Bone marrow aspirate smear · May-Grünwald-Giemsa stain.
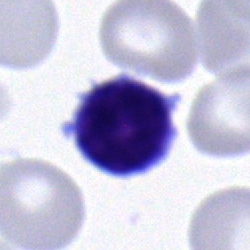Morphological class — lymphocyte.